Bone marrow smear. 250 by 250 pixels. Brightfield microscopy, 40× oil immersion:
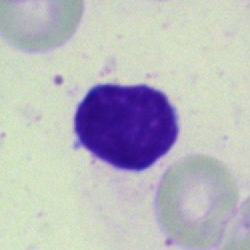A lymphocyte.